Bone marrow smear
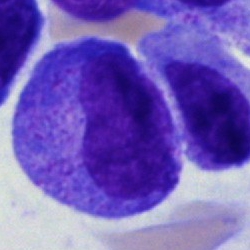 A promyelocyte.